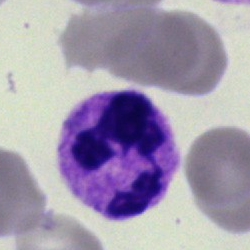

A segmented neutrophil on a bone marrow smear.